Cell of interest centered in the field. Bone marrow aspirate smear
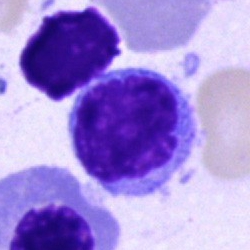

A lymphocyte.